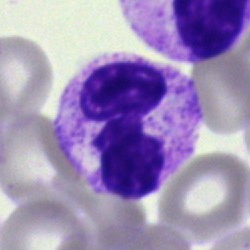{"cell_type": "polymorphonuclear neutrophil"}